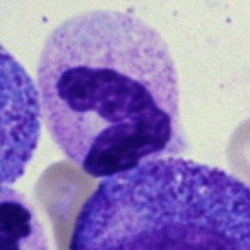

Showing a segmented neutrophil.